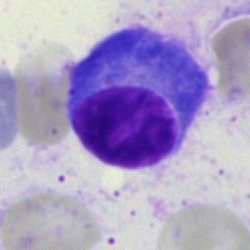

This is a plasma cell.